May-Grünwald-Giemsa/Pappenheim stain · bone marrow aspirate smear: 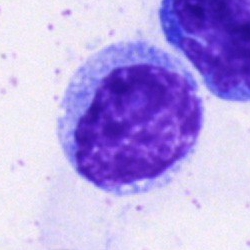 Cell type = lymphocyte.